Bone marrow smear — 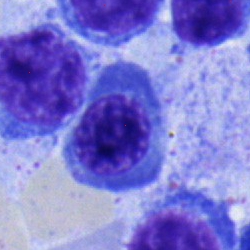 An erythroblast.